Cropped around one cell; bone marrow aspirate smear.
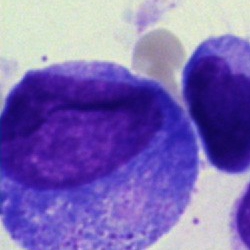Morphology consistent with a promyelocyte.